40× objective, oil immersion; May-Grünwald-Giemsa/Pappenheim stain; bone marrow smear:
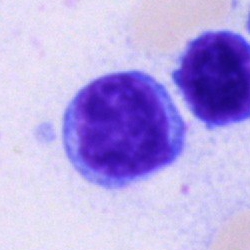
The cell shown is a lymphocyte.